Bone marrow aspirate smear:
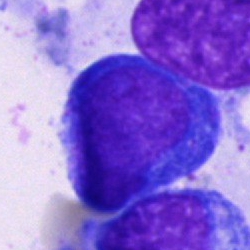

Q: What type of cell is this?
A: This is a pronormoblast.